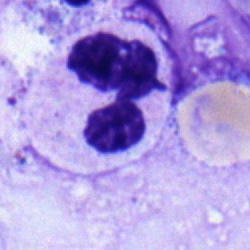

Impression → polymorphonuclear neutrophil.